Bone marrow smear; brightfield microscopy, 40× oil immersion; May-Grünwald-Giemsa stain.
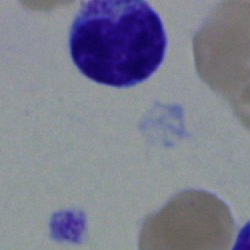 Showing a lymphocyte.